Bone marrow aspirate smear — 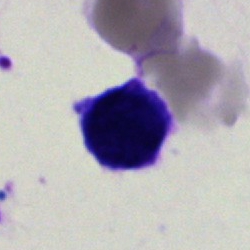Morphology → artefact.